40× oil immersion; bone marrow smear.
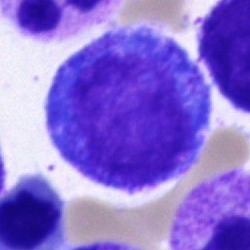 The cell shown is a promyelocyte.